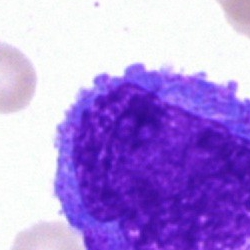Q: What cell is this?
A: Blast.